250×250; bone marrow aspirate smear; brightfield, 40× oil-immersion objective.
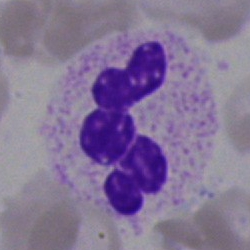 Morphology consistent with a polymorphonuclear neutrophil.